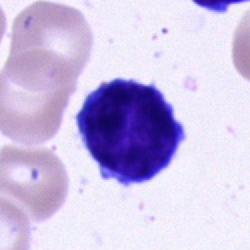

Cell = lymphocyte.